Bone marrow aspirate smear
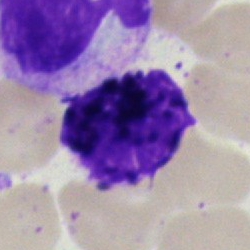Morphological class — artefact.